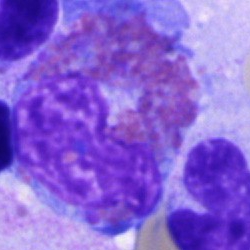 Q: What type of cell is this?
A: It is an eosinophilic granulocyte.